Bone marrow smear · 40× objective, oil immersion
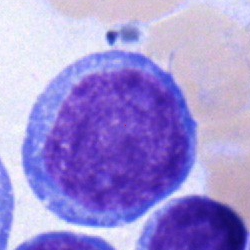
Impression — blast.